Bone marrow aspirate smear. Image size 250×250
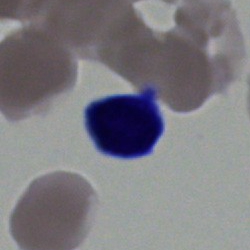
Morphology consistent with a lymphocyte.